Single-cell crop · bone marrow aspirate smear
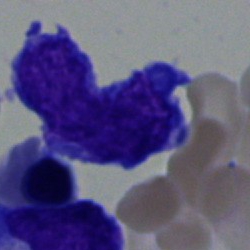 Morphology — blast cell.